Peripheral blood smear
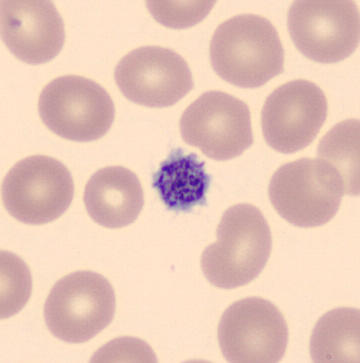 Morphology consistent with a platelet.